Brightfield microscopy, 40× oil immersion. May-Grünwald-Giemsa stain. Bone marrow smear — 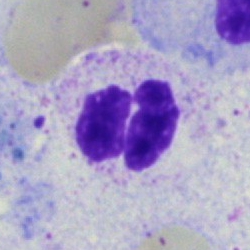

Morphology consistent with a neutrophil (segmented).